Bone marrow aspirate smear.
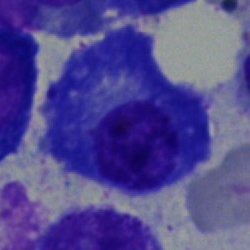Morphology → plasmacyte.